Bone marrow smear.
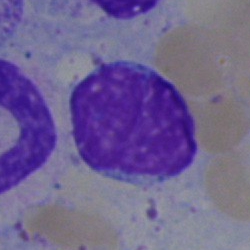

Q: What is the morphological classification of this cell?
A: Lymphocyte.